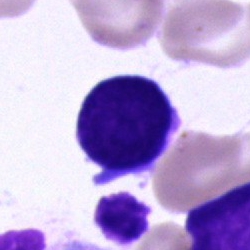

A lymphocyte on a bone marrow smear.